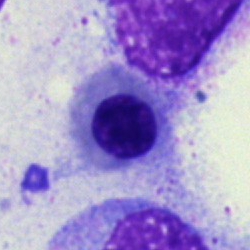
Cell type — nucleated red blood cell.